250×250 px. Bone marrow aspirate smear. May-Grünwald-Giemsa stain: 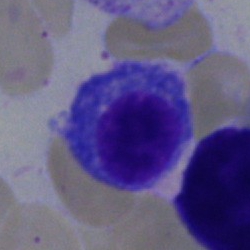

This is a plasma cell.